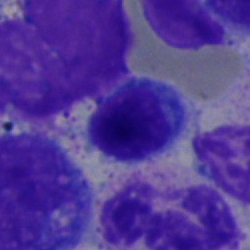
This is a lymphocyte.